40× objective, oil immersion · bone marrow smear.
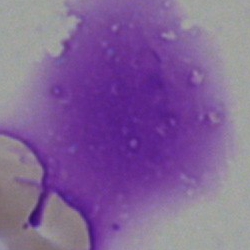The cell type is artefact.